Bone marrow aspirate smear
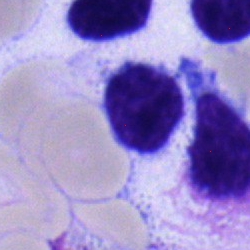
{"cell_type": "lymphocyte", "lineage": "lymphoid"}